Bone marrow aspirate smear
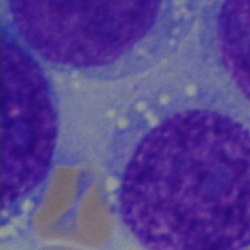 Impression — blast.